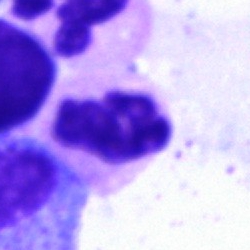 Segmented neutrophil.